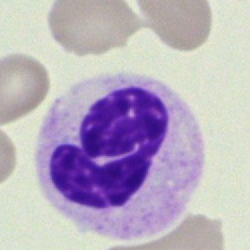 Cell = neutrophil (segmented).